Bone marrow aspirate smear:
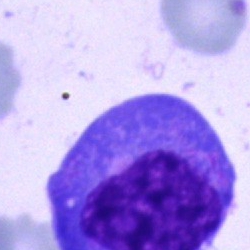
{"cell_type": "blast"}